Peripheral blood film.
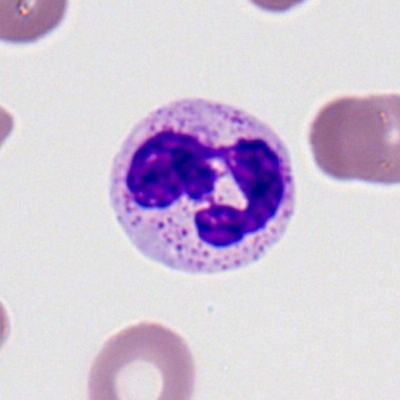 Cell type = neutrophil (segmented).